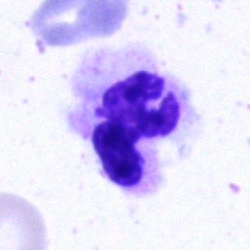

Q: What is the morphological classification of this cell?
A: This is a polymorphonuclear neutrophil.